Bone marrow aspirate smear: 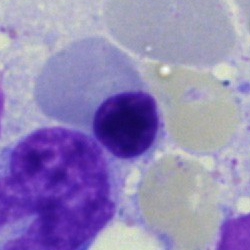 Cell type: nucleated red cell.